Pappenheim-stained · bone marrow smear · brightfield, 40× oil-immersion objective
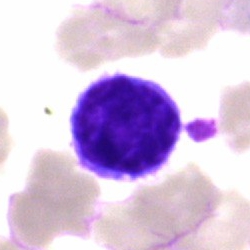Lymphocyte.